Bone marrow smear; cell of interest centered in the field.
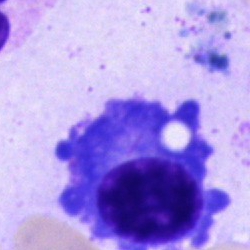 This is a plasma cell.